Bone marrow aspirate smear: 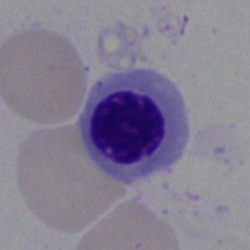Classification — nucleated red cell.